Bone marrow aspirate smear:
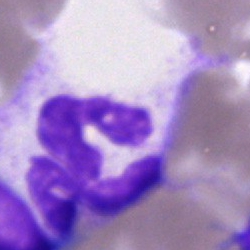The cell shown is a segmented neutrophil.